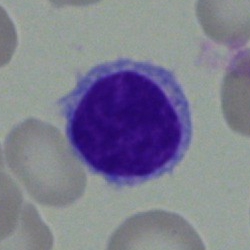 The morphological class is lymphocyte.